Bone marrow aspirate smear · May-Grünwald-Giemsa stain:
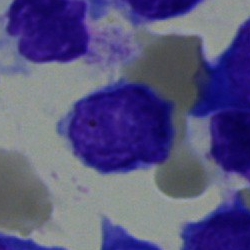 Showing a lymphocyte.